Bone marrow aspirate smear; cell of interest centered in the field: 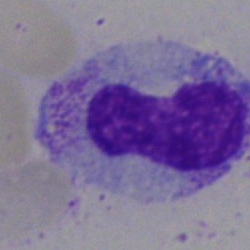
Morphology → band neutrophil.